Bone marrow aspirate smear — 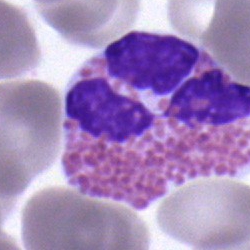Cell at the center identified as an eosinophilic granulocyte.